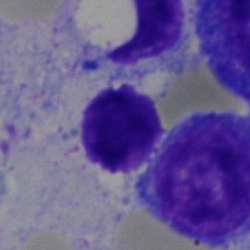 Cell: lymphocyte.